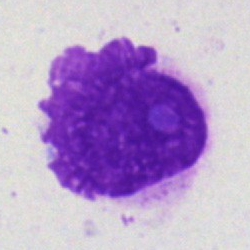

The cell shown is an artefact.